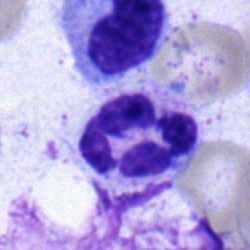 Q: What type of cell is this?
A: This is a neutrophil (segmented).